Bone marrow aspirate smear — 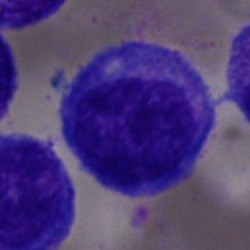

Showing a blast cell.